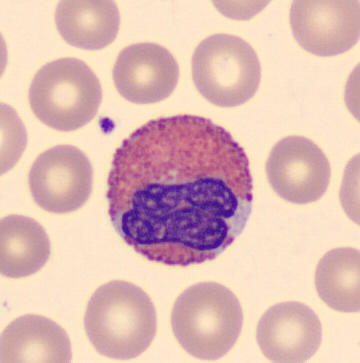 Q: Identify the cell.
A: This is an eosinophilic granulocyte.

Acquisition: Peripheral blood smear · 360×363.